Bone marrow smear:
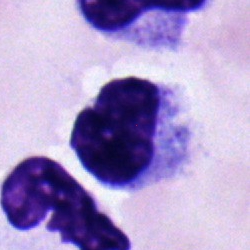 Cell type — monocyte.